May-Grünwald-Giemsa stain · bone marrow smear · image size 250×250:
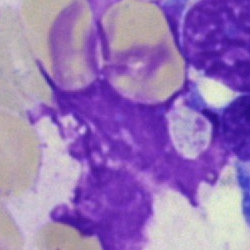{"cell_type": "artifact"}